Bone marrow aspirate smear: 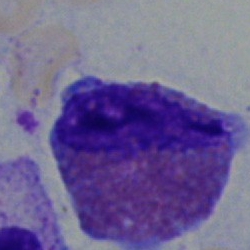

Morphological class: eosinophil.